Bone marrow smear · cropped around one cell:
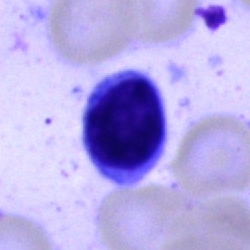Q: What is the morphological classification of this cell?
A: Lymphocyte.